40× oil immersion · image size 250×250 · bone marrow smear
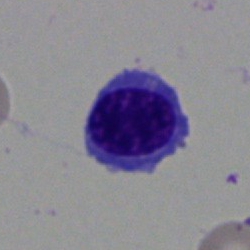 This is a normoblast.